Bone marrow smear · MGG-stained.
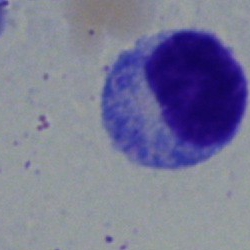 Q: What is shown here?
A: This is a myelocyte.